400 by 400 pixels; peripheral blood film.
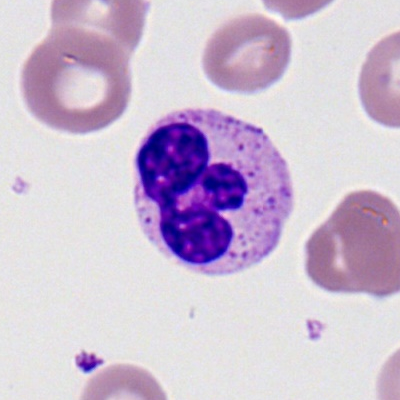
The morphological class is polymorphonuclear neutrophil.